Bone marrow smear:
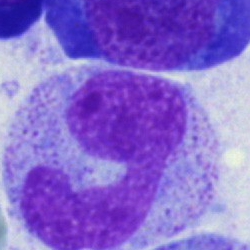This is a band neutrophil.